Bone marrow aspirate smear — 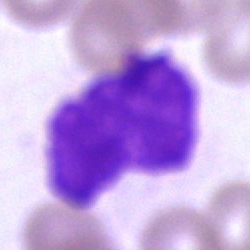 This is an artifact.